MGG-stained. Bone marrow aspirate smear. 40× oil immersion:
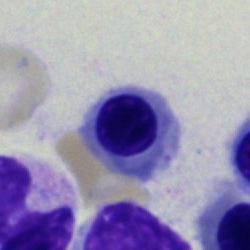Specimen: bone marrow smear.
Cell: erythroblast.
Lineage: erythroid.